Field centered on one cell · bone marrow smear:
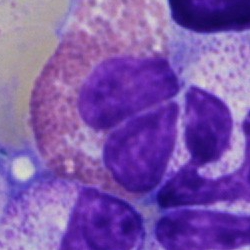
Specimen: bone marrow smear.
Cell type: eosinophilic granulocyte.
Lineage: myeloid.